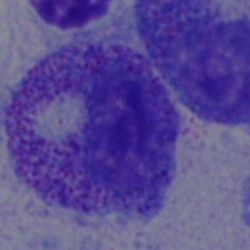 Impression — myelocyte.